Peripheral blood smear — 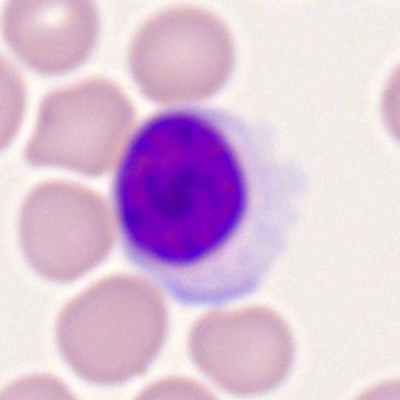The cell shown is a typical lymphocyte.